Image size 250×250. Bone marrow aspirate smear
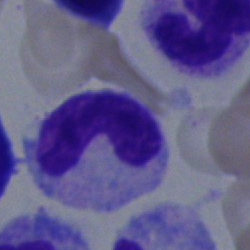 Q: Which cell type is shown here?
A: A neutrophil (band).